Bone marrow smear. 250×250 px: 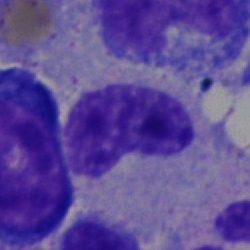Showing a neutrophil (band).